250 by 250 pixels. Bone marrow aspirate smear
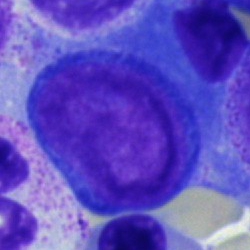This is a pronormoblast.